Bone marrow smear.
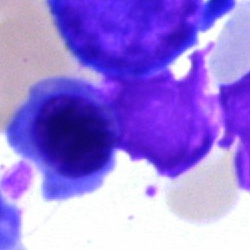
A normoblast.